Peripheral blood film: 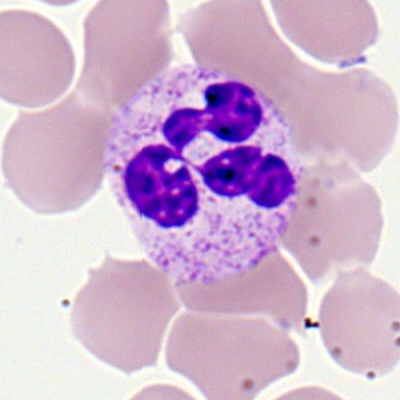 Morphology consistent with a polymorphonuclear neutrophil.